Bone marrow smear. Pappenheim-stained:
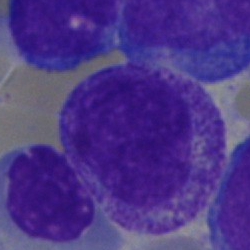
Impression — myelocyte.